Bone marrow aspirate smear · May-Grünwald-Giemsa stain — 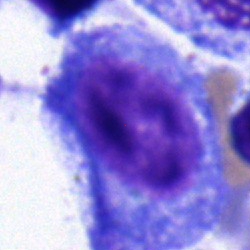
Specimen: bone marrow aspirate smear.
Cell: promyelocyte.